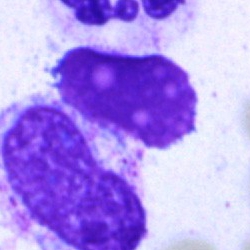Morphological class: artefact.